Bone marrow aspirate smear · field centered on one cell.
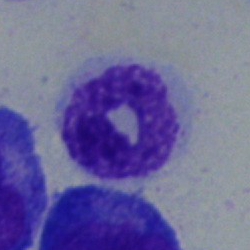The cell type is monocyte.